Bone marrow aspirate smear; cell of interest centered in the field: 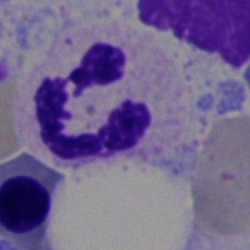
The cell type is neutrophil (segmented).